Brightfield microscopy, 40× oil immersion. Bone marrow aspirate smear. 250×250 px — 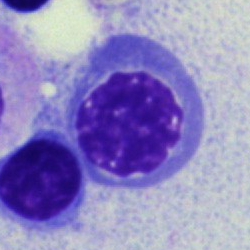
Specimen: bone marrow aspirate smear.
Classification: normoblast.